Bone marrow smear.
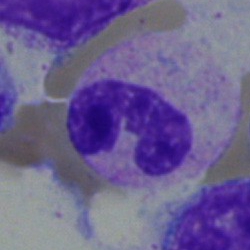 Morphology consistent with a neutrophil (segmented).